Bone marrow smear; cropped around one cell:
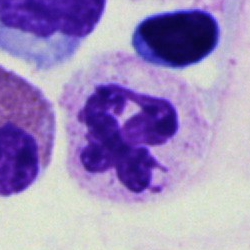

The cell shown is a neutrophil (segmented).